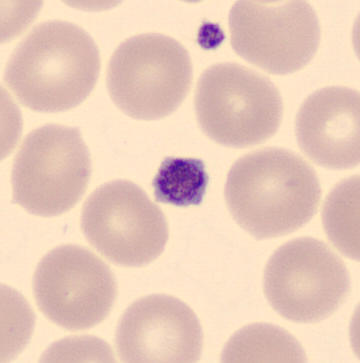 Morphology → thrombocyte. Peripheral blood smear.